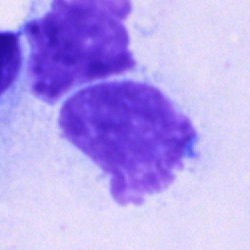 The classification is artefact.